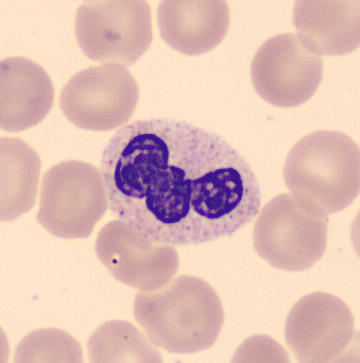

Neutrophil (segmented).